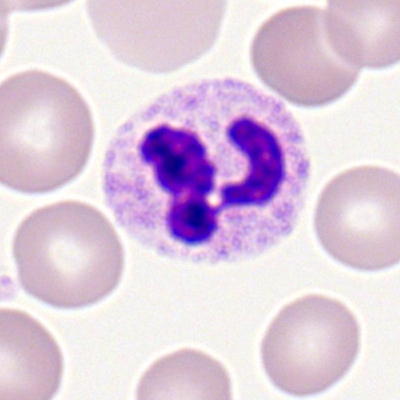

Q: What is the morphological classification of this cell?
A: A neutrophil (segmented).